Bone marrow aspirate smear. May-Grünwald-Giemsa stain
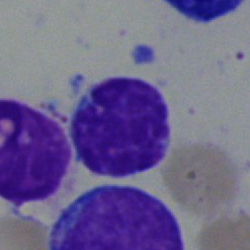Cell at the center identified as a lymphocyte.